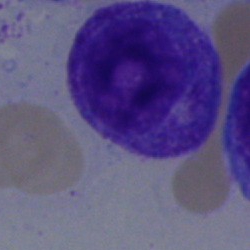Cell type — promyelocyte.